Bone marrow smear · 250×250 px:
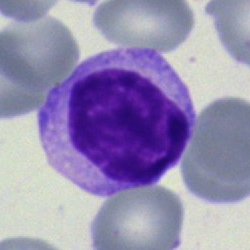Cell type: monocyte.